Bone marrow smear · field centered on one cell — 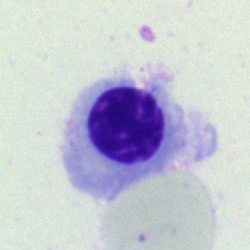Showing a nucleated red cell.